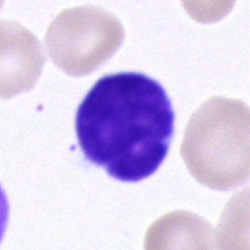A lymphocyte.